Bone marrow smear. Cropped around one cell
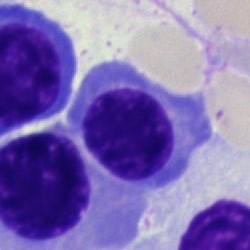
Morphological class — nucleated red cell.